250 by 250 pixels. Bone marrow aspirate smear
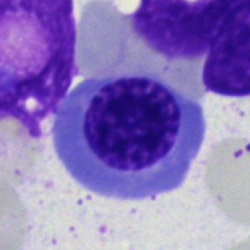 The classification is normoblast.